Peripheral blood film
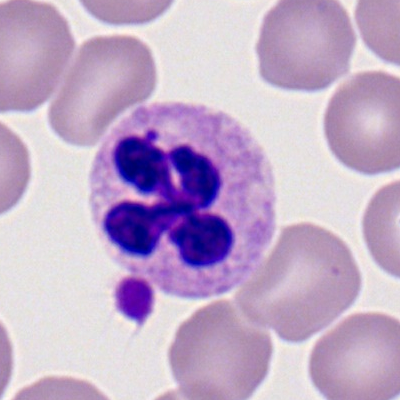 The cell shown is a polymorphonuclear neutrophil.